Bone marrow aspirate smear
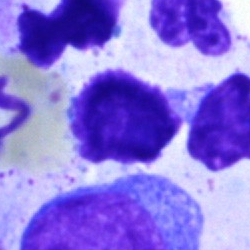

Morphology → lymphocyte.